May-Grünwald-Giemsa stain; cropped around one cell; bone marrow aspirate smear: 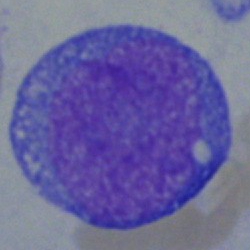

Morphology — blast cell.